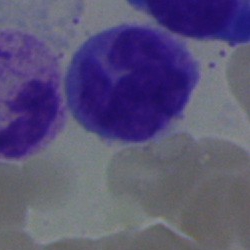
Q: Identify the cell.
A: This is a monocyte.